Peripheral blood smear · 100× oil immersion, 14.14 px/µm
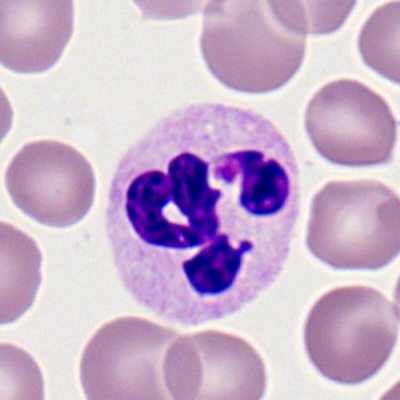

Cell at the center identified as a polymorphonuclear neutrophil.